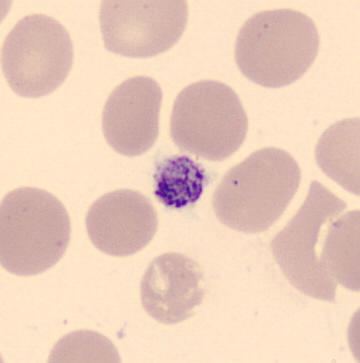
Acquisition: Peripheral blood smear.

Identified as a thrombocyte.